Bone marrow aspirate smear. Field centered on one cell. 250 by 250 pixels:
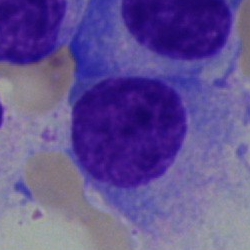
Q: Identify the cell.
A: Plasma cell.